Bone marrow aspirate smear.
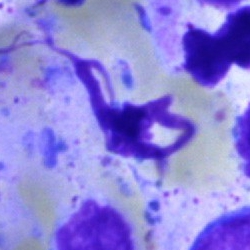

This is an artifact.